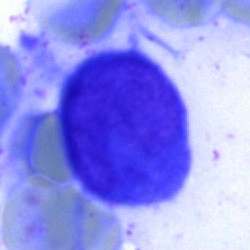Classification: unidentifiable cell.